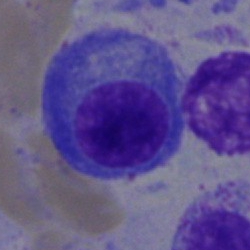
Specimen: bone marrow smear.
Morphological class: plasma cell.